Bone marrow aspirate smear.
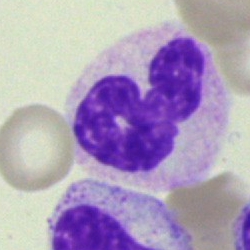 The cell is neutrophil (segmented).